MGG-stained; bone marrow smear; cell of interest centered in the field
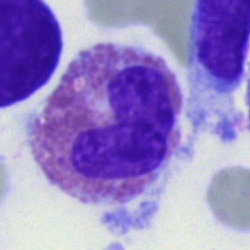

Showing an eosinophilic granulocyte.